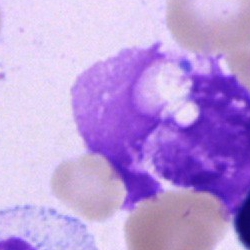
The cell type is artifact.